MGG-stained; bone marrow aspirate smear; 40× oil immersion
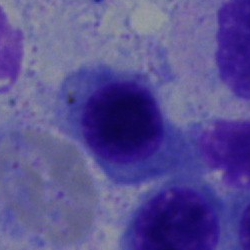
A normoblast.